Peripheral blood film:
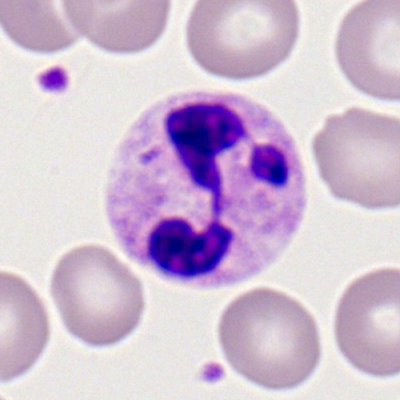

Polymorphonuclear neutrophil.